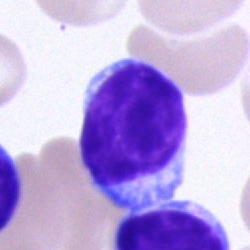

Classification — lymphocyte.